Bone marrow aspirate smear; 40× oil immersion.
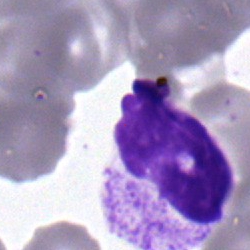
Impression — neutrophil (segmented).